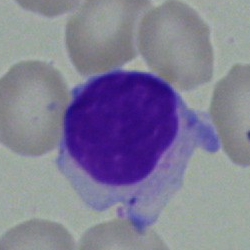Cell — lymphocyte.